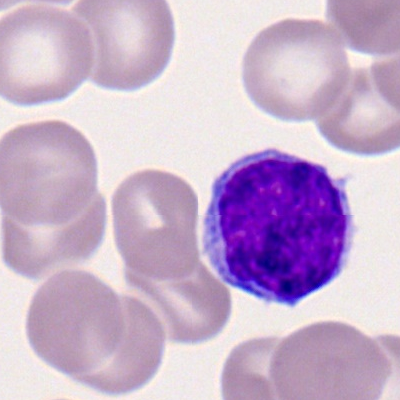{"cell_type": "lymphocyte"}